MGG-stained · bone marrow aspirate smear: 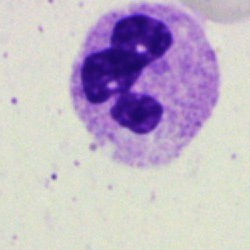
Impression → polymorphonuclear neutrophil.